Bone marrow smear:
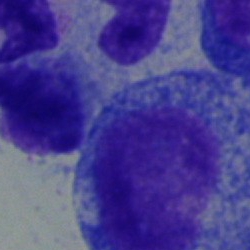
Morphological class: promyelocyte.